Field centered on one cell; peripheral blood film: 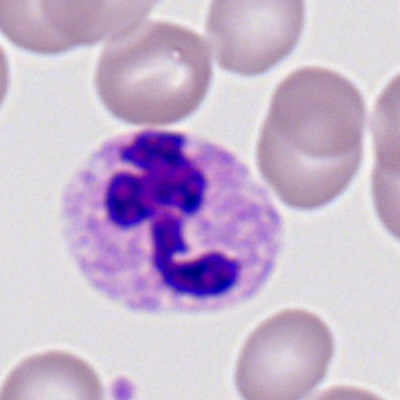Showing a neutrophil (segmented).